Bone marrow smear; field centered on one cell:
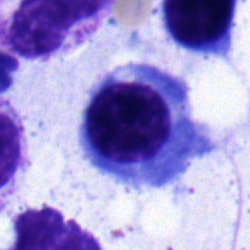Specimen: bone marrow smear.
Morphological class: nucleated red cell.